40× oil immersion; bone marrow smear
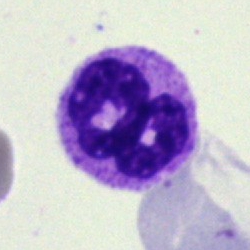 Morphology consistent with a neutrophil (segmented).